Bone marrow aspirate smear; cropped around one cell; brightfield microscopy, 40× oil immersion:
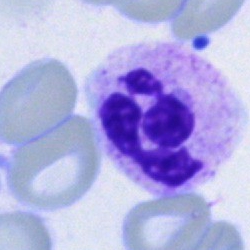
Cell type = polymorphonuclear neutrophil.